Bone marrow aspirate smear — 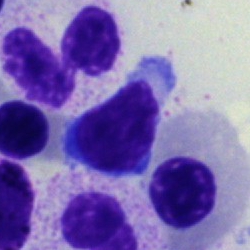Cell type = segmented neutrophil.